Single-cell crop. Bone marrow aspirate smear: 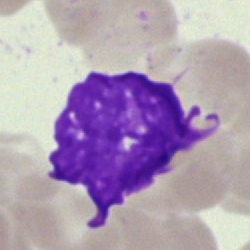

Specimen: bone marrow smear.
Morphological class: artifact.